Bone marrow aspirate smear; 40× objective, oil immersion: 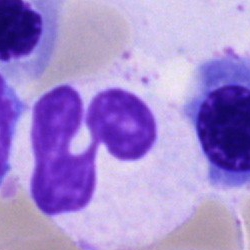 Morphological class: neutrophil (segmented).